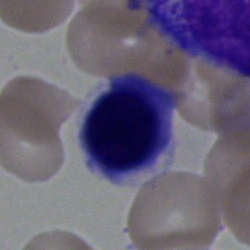
{"cell_type": "normoblast", "lineage": "erythroid"}